Bone marrow smear — 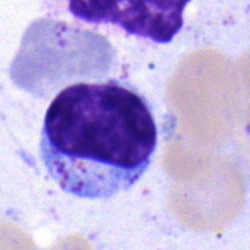

This is a lymphocyte.